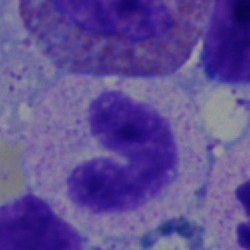Q: What is shown here?
A: It is a band neutrophil.